Bone marrow smear; May-Grünwald-Giemsa/Pappenheim stain; 250×250
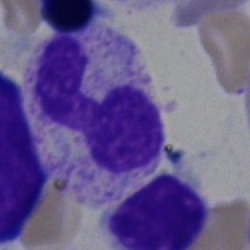
Specimen: bone marrow smear.
Morphological class: neutrophil (segmented).
Lineage: myeloid.